Bone marrow aspirate smear:
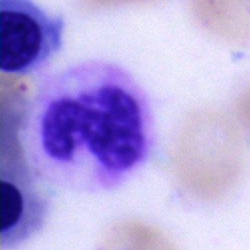 Specimen: bone marrow aspirate smear.
Cell type: polymorphonuclear neutrophil.
Lineage: myeloid.